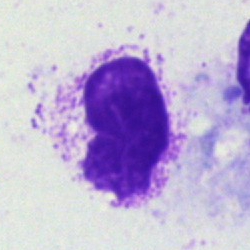 Cell = artifact.